Peripheral blood smear; Romanowsky-stained; 100× objective, oil immersion.
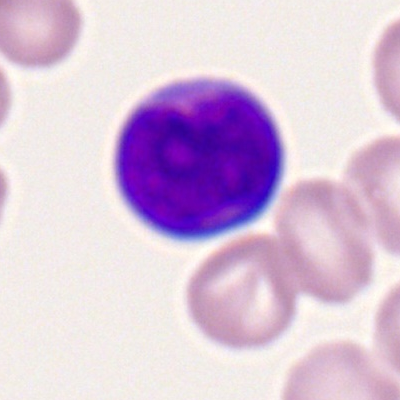Specimen: peripheral blood film.
Cell type: myeloblast.
Lineage: myeloid.